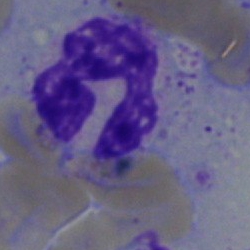
The cell is band-form neutrophil.